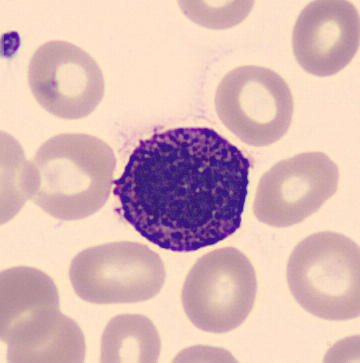

Preparation: Peripheral blood film. Cell — basophil.